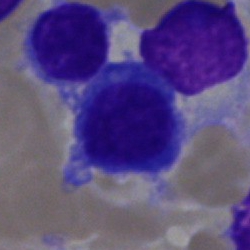Specimen: bone marrow aspirate smear.
Morphological class: plasma cell.
Lineage: lymphoid.